40× oil immersion · bone marrow smear: 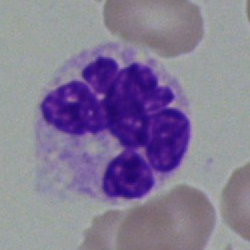

Q: Which cell type is shown here?
A: This is a segmented neutrophil.